Bone marrow aspirate smear.
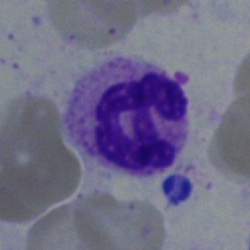
{"cell_type": "polymorphonuclear neutrophil", "lineage": "myeloid"}